Peripheral blood smear · 100× objective, oil immersion:
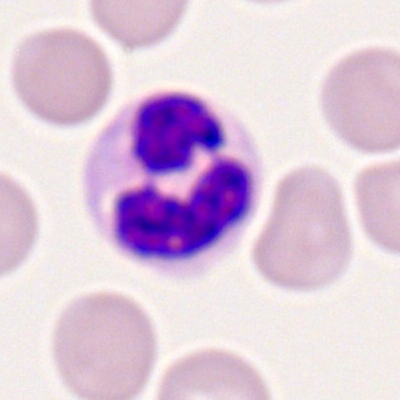
Q: What type of cell is this?
A: A segmented neutrophil.